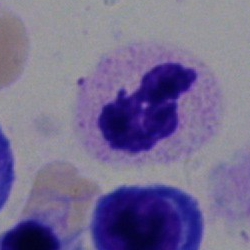

The cell is segmented neutrophil.